Bone marrow smear:
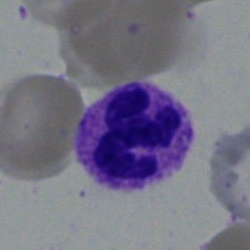

The classification is neutrophil (segmented).